Bone marrow smear — 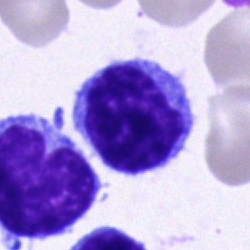

Morphology → lymphocyte.